Bone marrow smear.
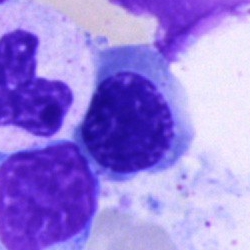
Cell type: nucleated red cell.